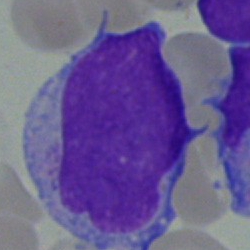 A blast.